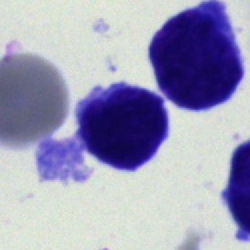
Blast cell.